Bone marrow smear
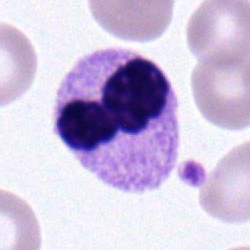Cell type = segmented neutrophil.